Peripheral blood film. 400 by 400 pixels: 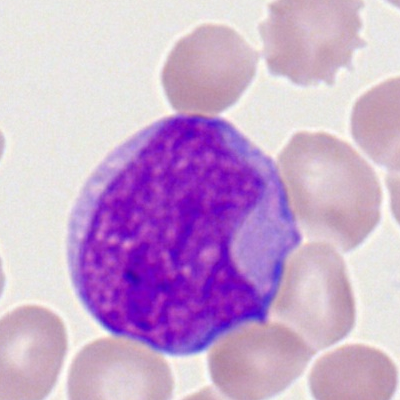

Specimen: peripheral blood smear.
Classification: myeloblast.
Lineage: myeloid.